400×400 px · peripheral blood smear:
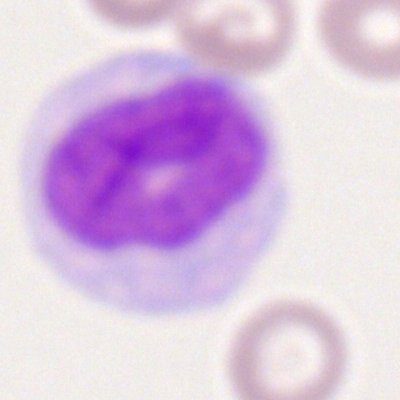
Cell type = monocyte.